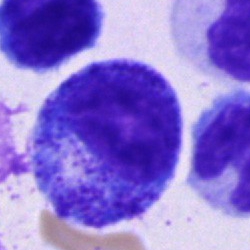

Bone marrow smear showing a progranulocyte.